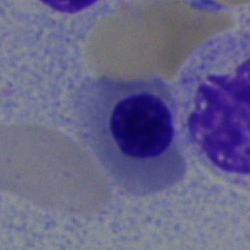

Classification — nucleated red cell.